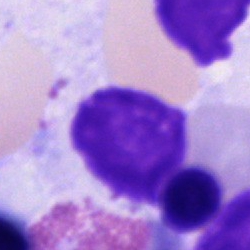
Cell type = artifact.